Peripheral blood smear · 100× oil immersion, 14.14 px/µm.
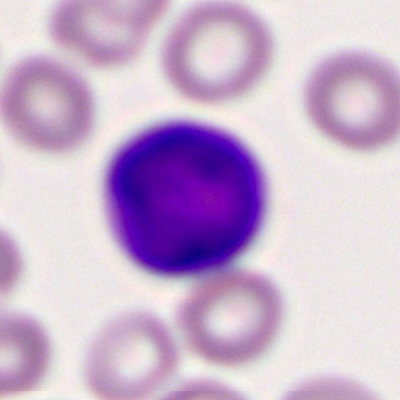 Classification — myeloblast.